Bone marrow smear: 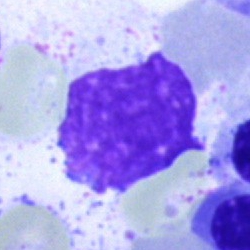

Q: What is shown here?
A: This is an artefact.